Bone marrow smear; 250 by 250 pixels — 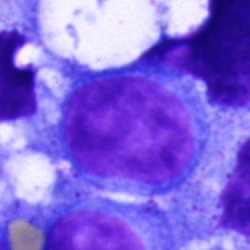

The cell shown is a blast.